Peripheral blood film; 400×400 px.
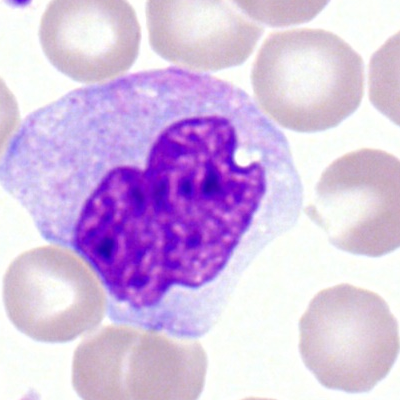
The cell shown is a monocyte.